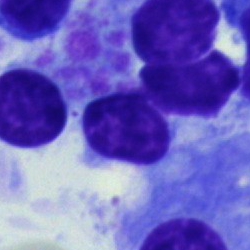
Morphology → lymphocyte.